Bone marrow aspirate smear: 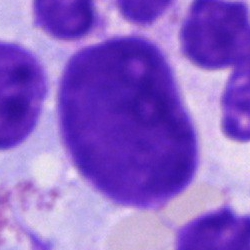

Morphology → artefact.